Image size 250×250; bone marrow aspirate smear:
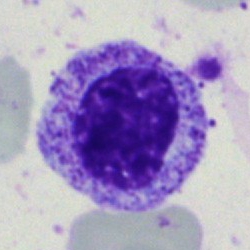
The cell shown is a myelocyte.